Cropped around one cell. Bone marrow smear. Image size 250×250.
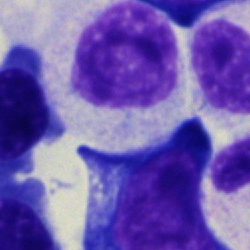

The classification is myelocyte.